Bone marrow smear; 40× oil immersion.
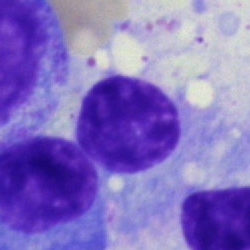
Q: What cell is this?
A: Lymphocyte.